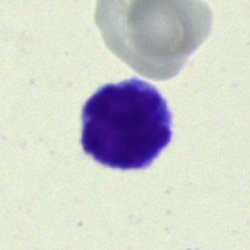 Q: What is the morphological classification of this cell?
A: This is a lymphocyte.